Cropped around one cell; bone marrow smear: 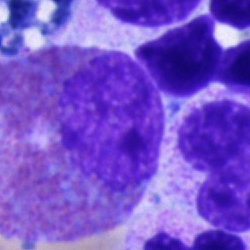 Q: What type of cell is this?
A: Eosinophilic granulocyte.